Bone marrow aspirate smear · 250×250: 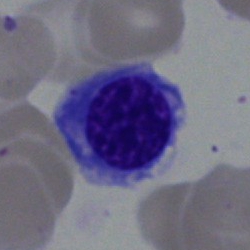 Morphological class: nucleated red cell.